Bone marrow aspirate smear.
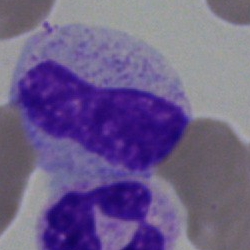Morphology consistent with a stab cell.